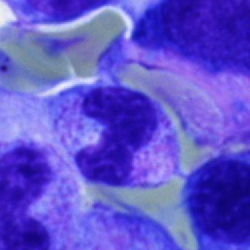Q: Identify the cell.
A: It is a segmented neutrophil.